Bone marrow aspirate smear — 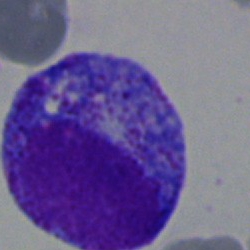Q: What type of cell is this?
A: This is a promyelocyte.